Field centered on one cell · bone marrow aspirate smear · 250×250 — 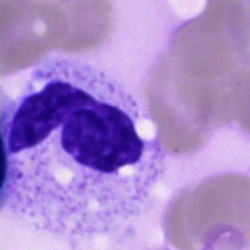This is a segmented neutrophil.